May-Grünwald-Giemsa stain · cell of interest centered in the field · bone marrow aspirate smear — 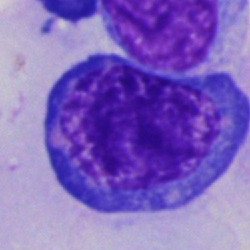

Morphology — blast.